May-Grünwald-Giemsa stain · 250×250 · bone marrow smear:
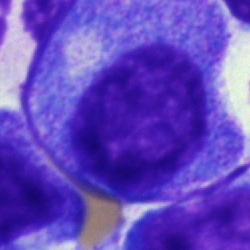

Promyelocyte.